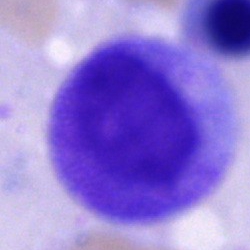
Q: What cell is this?
A: A progranulocyte.